Cell of interest centered in the field; bone marrow smear
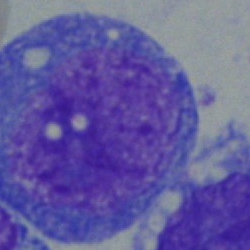Q: What type of cell is this?
A: Blast cell.